Bone marrow smear · 250 by 250 pixels:
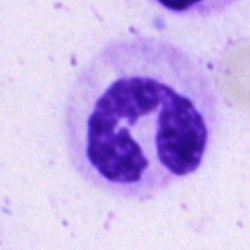Cell type — neutrophil (segmented).